Bone marrow smear. Pappenheim-stained
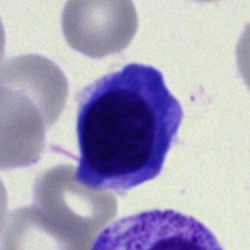Morphology consistent with a normoblast.